Bone marrow smear; brightfield microscopy, 40× oil immersion; cropped around one cell.
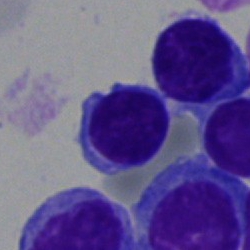

Cell — lymphocyte.